May-Grünwald-Giemsa/Pappenheim stain · single-cell crop · bone marrow smear: 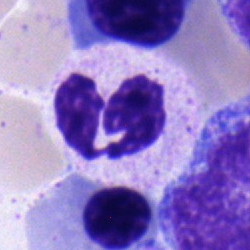The cell shown is a segmented neutrophil.